Brightfield, 40× oil-immersion objective · bone marrow smear.
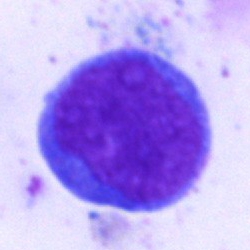
Morphology — blast cell.